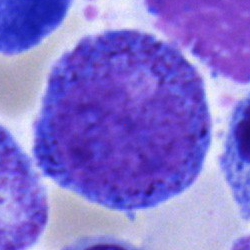
Single-cell crop from a bone marrow smear: progranulocyte.